Bone marrow aspirate smear — 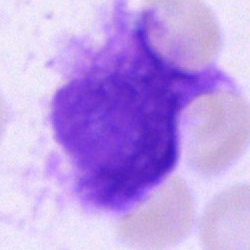An artifact.